Bone marrow smear:
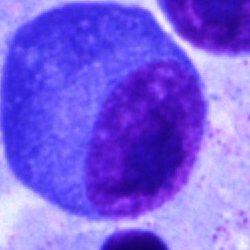
The cell type is plasma cell.